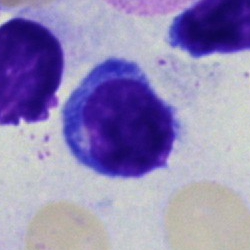Specimen: bone marrow aspirate smear.
Classification: lymphocyte.